400×400. 100× oil immersion, 14.14 px/µm. Peripheral blood smear:
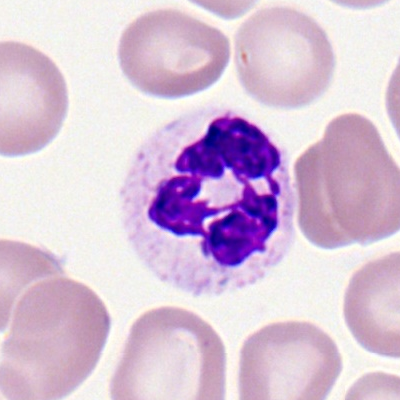Cell at the center identified as a neutrophil (segmented).